Brightfield microscopy, 40× oil immersion. Bone marrow aspirate smear
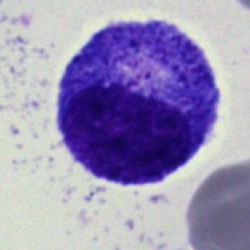
Cell = progranulocyte.